Cropped around one cell; bone marrow aspirate smear:
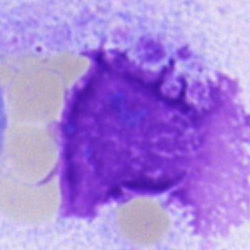An artefact.